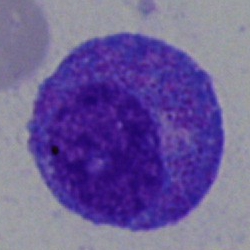{"cell_type": "promyelocyte", "lineage": "myeloid"}